Bone marrow aspirate smear. Cell of interest centered in the field — 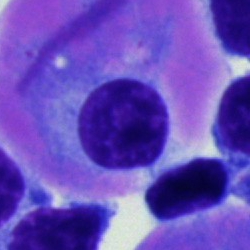
Cell type = plasmacyte.